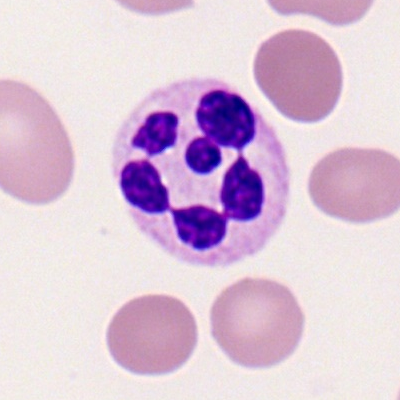 A neutrophil (segmented).